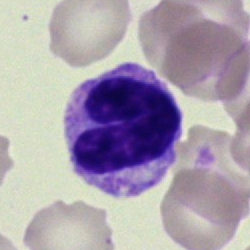 Classification = band-form neutrophil.